Peripheral blood smear
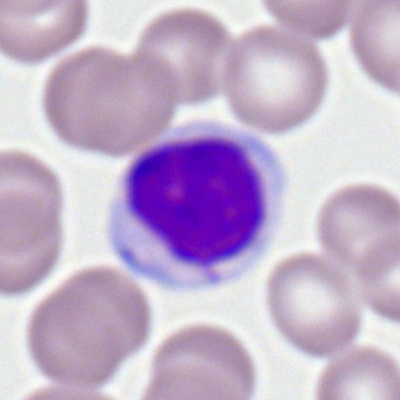
The morphological class is lymphocyte.